Bone marrow aspirate smear. May-Grünwald-Giemsa/Pappenheim stain. Brightfield, 40× oil-immersion objective: 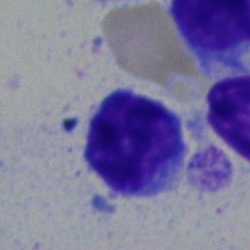
Cell = lymphocyte.